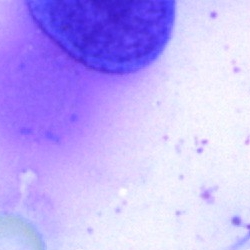Morphological class = artifact.